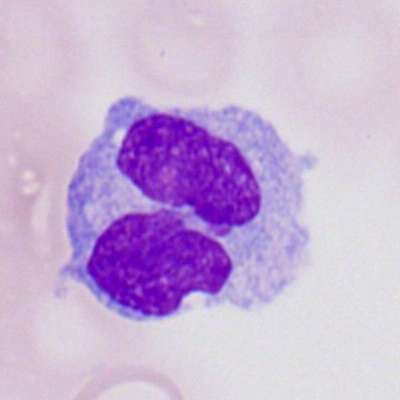

Morphological class: monocyte.